Bone marrow smear · 250 by 250 pixels · cell of interest centered in the field: 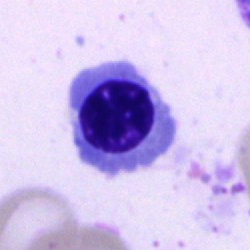 Q: Which cell type is shown here?
A: A nucleated red cell.